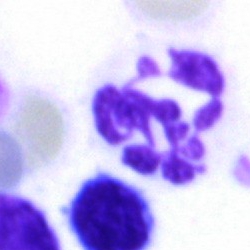Q: Which cell type is shown here?
A: It is a neutrophil (segmented).